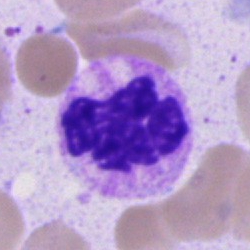{"cell_type": "segmented neutrophil", "lineage": "myeloid"}